Bone marrow smear — 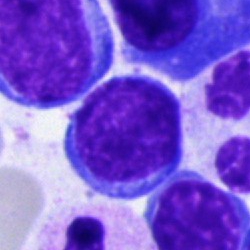Q: What cell is this?
A: Lymphocyte.